MGG-stained · bone marrow smear
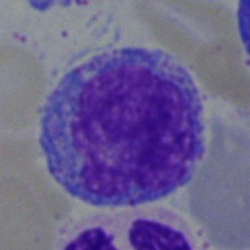 Specimen: bone marrow aspirate smear.
Cell type: monocyte.